Bone marrow smear. Pappenheim-stained
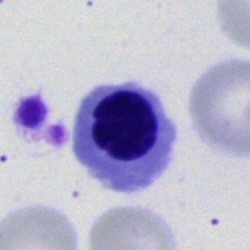 Q: What is the morphological classification of this cell?
A: A normoblast.